May-Grünwald-Giemsa stain · bone marrow smear · 250×250 — 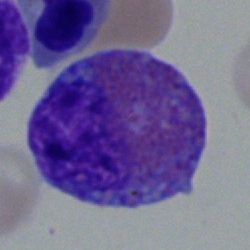

Morphology consistent with an eosinophilic granulocyte.